Bone marrow aspirate smear · 250×250
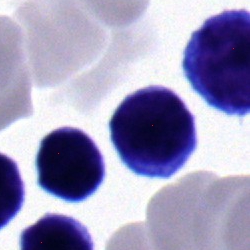Morphological class = lymphocyte.